Bone marrow aspirate smear. Field centered on one cell
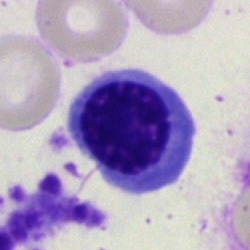
Nucleated red blood cell.